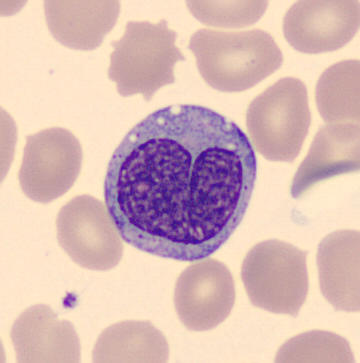Classification: monocyte.